Peripheral blood film
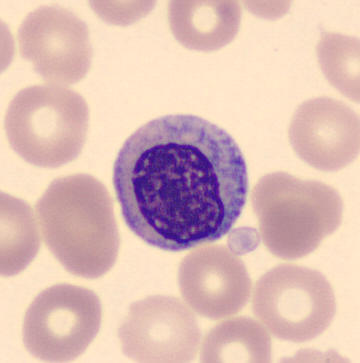

Morphological class: myelocyte.